Bone marrow smear. May-Grünwald-Giemsa stain
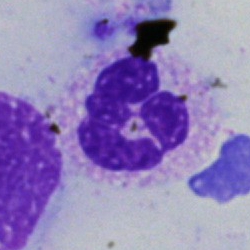
Cell type — neutrophil (segmented).